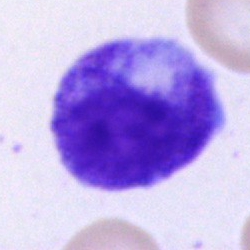
Cell = promyelocyte.